Bone marrow aspirate smear
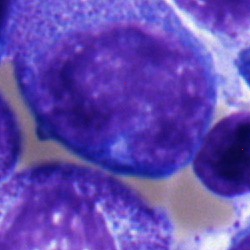This is a promyelocyte.